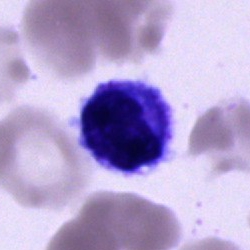 Showing an unidentifiable cell.